Image size 250×250; field centered on one cell; bone marrow smear: 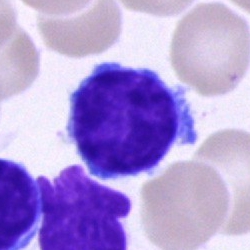

Cell: lymphocyte.